40× oil immersion. Bone marrow aspirate smear. Pappenheim-stained:
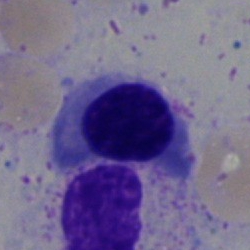
Morphological class: nucleated red cell.